Bone marrow smear
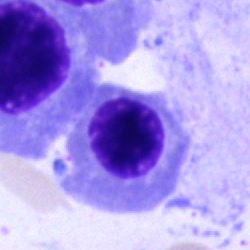Impression → nucleated red blood cell.